Bone marrow aspirate smear; brightfield microscopy, 40× oil immersion; Pappenheim-stained
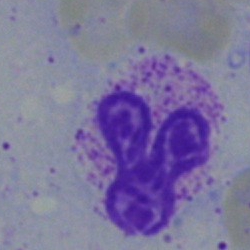
Specimen: bone marrow aspirate smear.
Classification: band neutrophil.